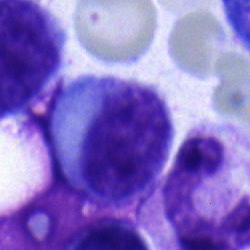
Morphology — myelocyte.